Cropped around one cell · bone marrow smear · May-Grünwald-Giemsa/Pappenheim stain — 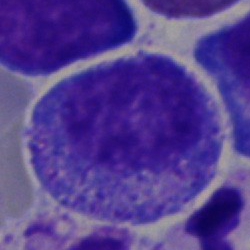
Morphological class — progranulocyte.